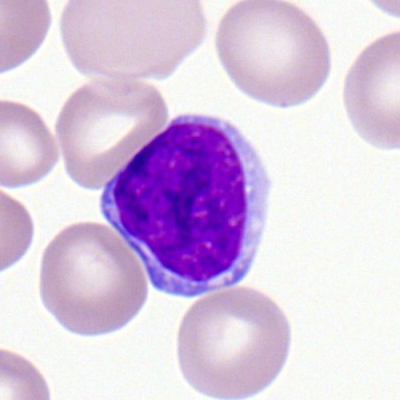 Morphology — typical lymphocyte.